Bone marrow smear:
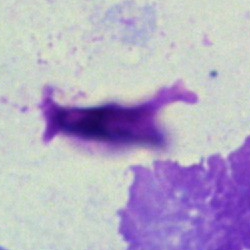 Q: What is shown here?
A: This is an artefact.